Peripheral blood smear — 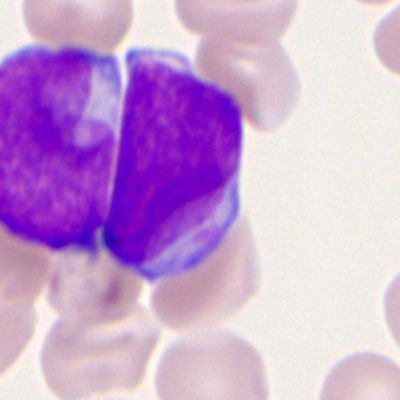
Specimen: peripheral blood smear.
Morphological class: myeloblast.
Lineage: myeloid.